May-Grünwald-Giemsa/Pappenheim stain · bone marrow smear · cell of interest centered in the field: 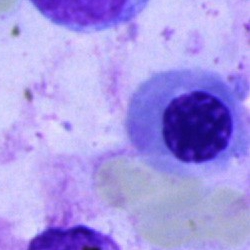
Q: Which cell type is shown here?
A: This is an erythroblast.